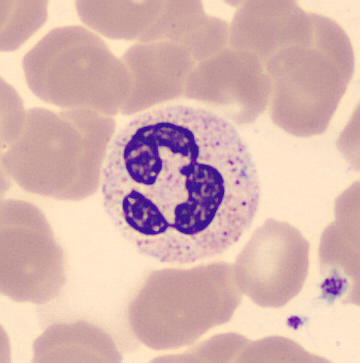

Image: Cell of interest centered in the field; MGG-stained; peripheral blood film. Classification = neutrophil (segmented).